Bone marrow aspirate smear · 40× oil immersion.
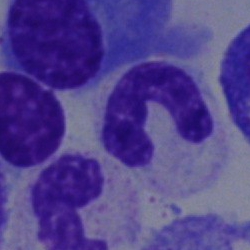Cell type = neutrophil (band).